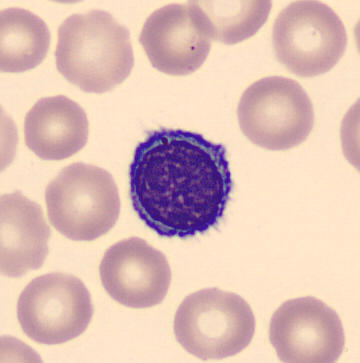Image: Peripheral blood smear. 360 by 363 pixels.

Showing a lymphocyte.